Bone marrow aspirate smear.
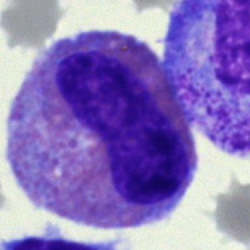 Q: What type of cell is this?
A: It is an eosinophilic granulocyte.